Peripheral blood film: 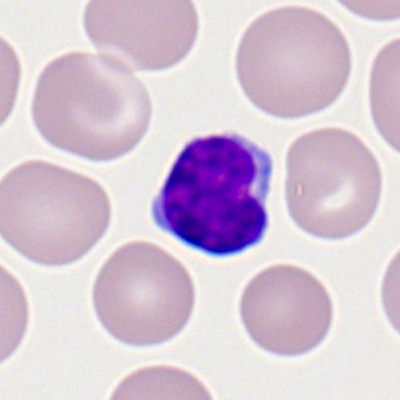 The morphological class is lymphocyte.